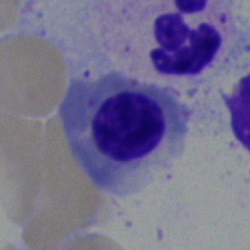Cell type: erythroblast.